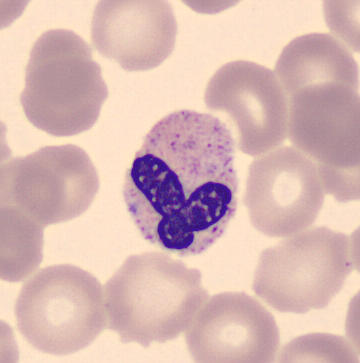

Image: Image size 360×363 · field centered on one cell · peripheral blood film.

Showing a band neutrophil.